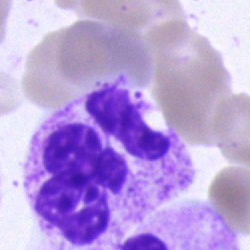Morphology consistent with a neutrophil (segmented).